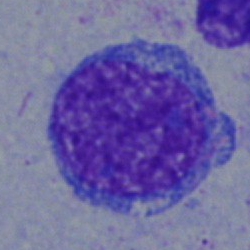
Impression — blast.